Bone marrow aspirate smear:
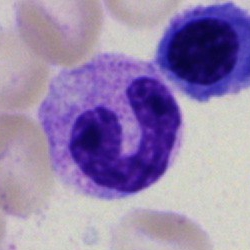Impression → neutrophil (segmented).